Bone marrow smear:
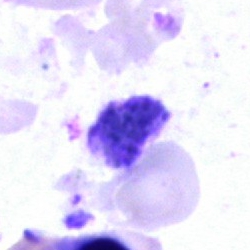
Specimen: bone marrow smear.
Morphological class: artifact.